Bone marrow smear — 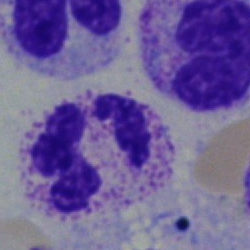
Morphology → neutrophil (segmented).